Bone marrow aspirate smear: 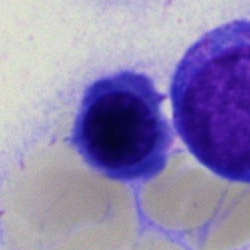

Q: What is shown here?
A: A nucleated red cell.